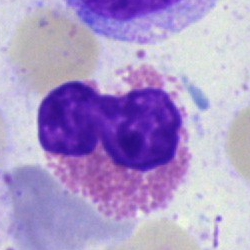Specimen: bone marrow smear.
Cell: eosinophilic granulocyte.
Lineage: myeloid.